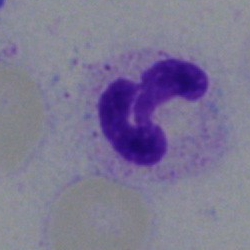

Q: What type of cell is this?
A: A polymorphonuclear neutrophil.